MGG-stained; single-cell crop; bone marrow smear:
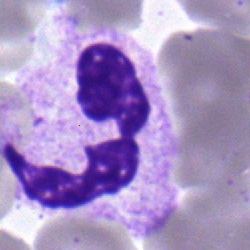

Showing a segmented neutrophil.